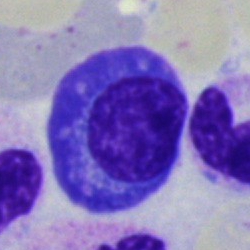 Cell at the center identified as a plasmacyte.